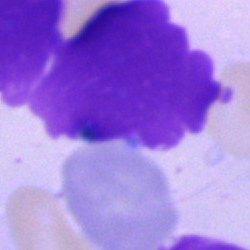 Cell: artifact.